Bone marrow aspirate smear.
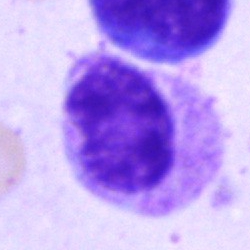 Cell at the center identified as a metamyelocyte.